Bone marrow aspirate smear — 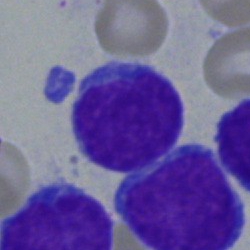

The cell type is lymphocyte.